Bone marrow smear. Cropped around one cell. 250×250: 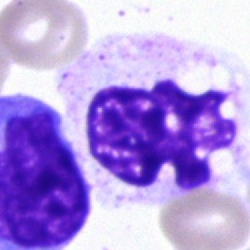
Morphology consistent with a segmented neutrophil.